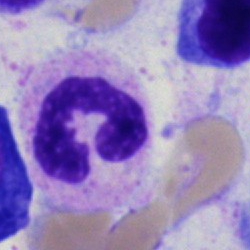 Impression → polymorphonuclear neutrophil.